Bone marrow smear — 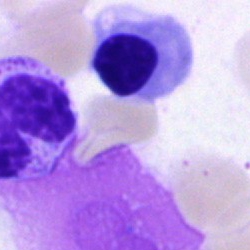

Showing a normoblast.